Bone marrow smear · single-cell crop · brightfield, 40× oil-immersion objective:
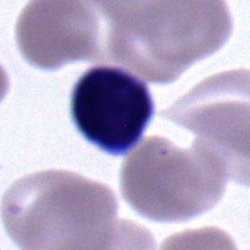 Cell = lymphocyte.